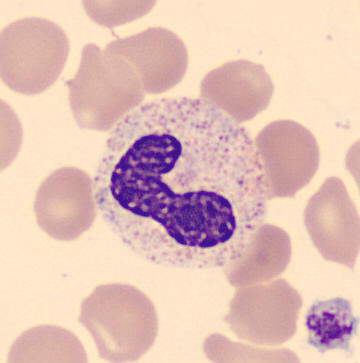

Q: What type of cell is this?
A: Band-form neutrophil. Peripheral blood film.